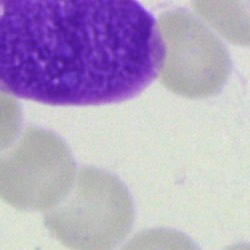

{"cell_type": "artifact"}